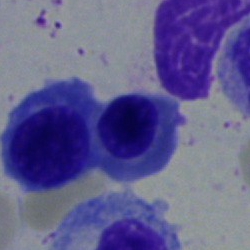
Morphology consistent with a nucleated red blood cell.